Bone marrow aspirate smear · 40× oil immersion · single-cell crop:
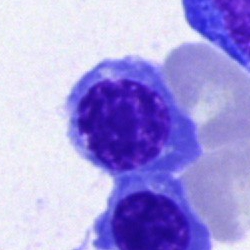Showing a normoblast.